Single-cell crop. Bone marrow aspirate smear.
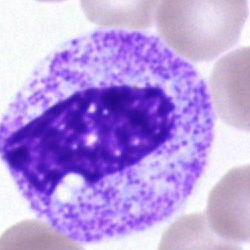

The cell shown is a band-form neutrophil.